May-Grünwald-Giemsa/Pappenheim stain · bone marrow smear.
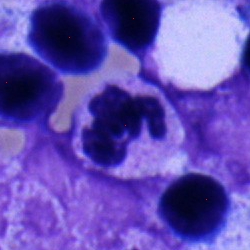
Cell type: neutrophil (segmented).